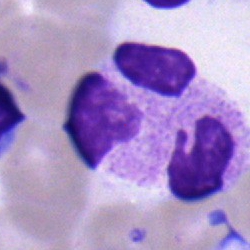 {"cell_type": "segmented neutrophil"}